250×250. Field centered on one cell. Bone marrow aspirate smear — 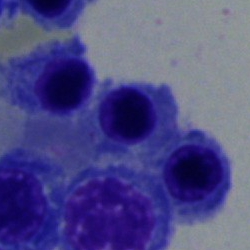

Cell = normoblast.